Bone marrow smear; single-cell crop — 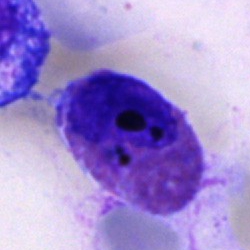 Specimen: bone marrow aspirate smear.
Morphological class: eosinophilic granulocyte.